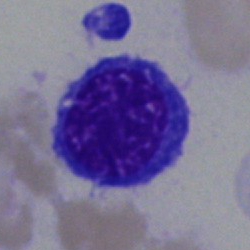

Q: Which cell type is shown here?
A: Nucleated red cell.